Peripheral blood smear.
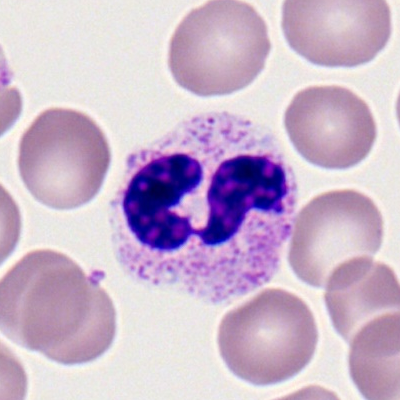Morphological class — neutrophil (segmented).